400×400 px; peripheral blood film; 100× oil immersion.
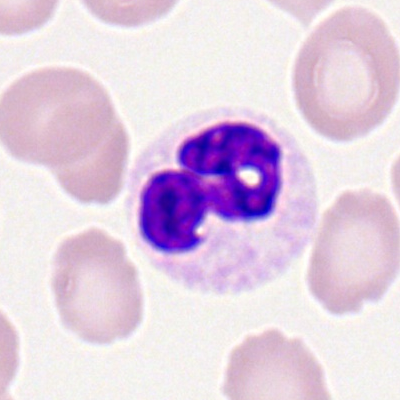
Cell = neutrophil (segmented).